40× oil immersion · bone marrow smear: 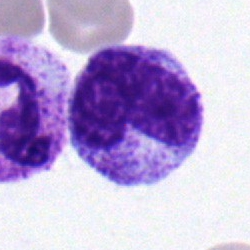 Impression → metamyelocyte.